Field centered on one cell · bone marrow aspirate smear
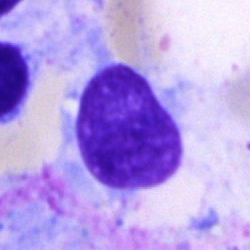

Specimen: bone marrow aspirate smear.
Cell type: lymphocyte.
Lineage: lymphoid.